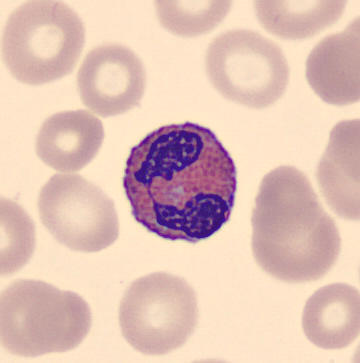

The cell shown is an eosinophil.

Image: CellaVision DM96 digital cell image; peripheral blood smear.